Brightfield, 40× oil-immersion objective; bone marrow aspirate smear: 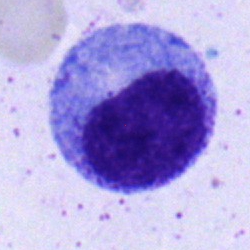

Cell type: progranulocyte.